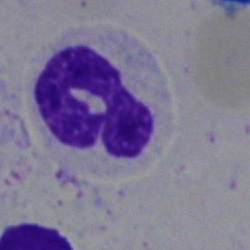
Showing a neutrophil (segmented).